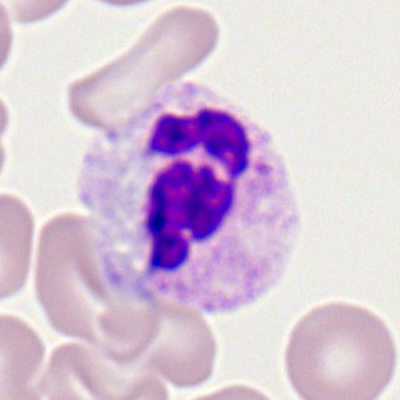 Morphology → neutrophil (segmented).